250 by 250 pixels · bone marrow smear · brightfield microscopy, 40× oil immersion: 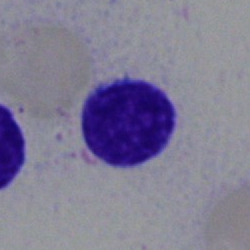

Cell type — lymphocyte.